Bone marrow smear:
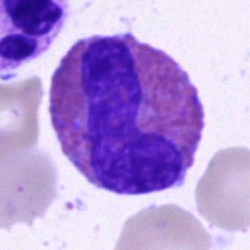 Cell type = eosinophilic granulocyte.